Cropped around one cell · bone marrow aspirate smear
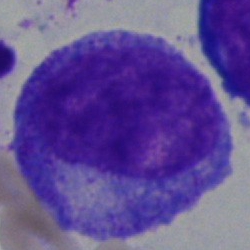

Specimen: bone marrow aspirate smear.
Cell type: promyelocyte.